250×250; bone marrow aspirate smear.
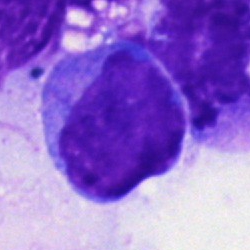Classification — blast cell.